Bone marrow smear
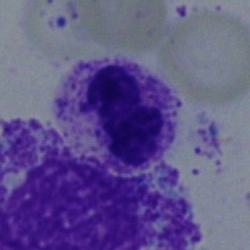

{"cell_type": "neutrophil (segmented)", "lineage": "myeloid"}